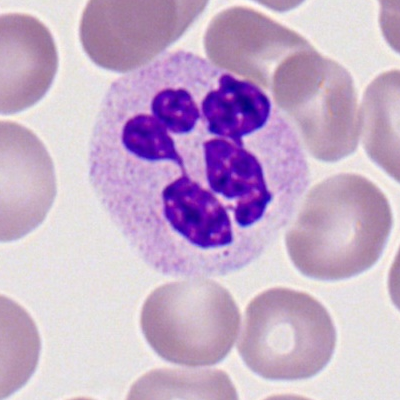
Morphology — neutrophil (segmented).